Bone marrow aspirate smear: 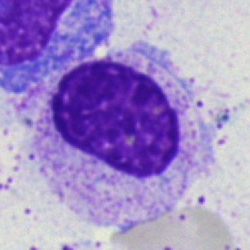

The classification is myelocyte.